Peripheral blood film — 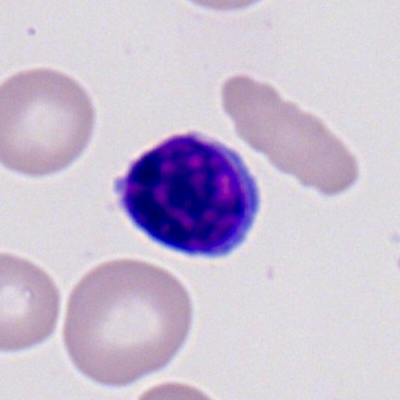 The morphological class is typical lymphocyte.